Bone marrow smear · cell of interest centered in the field
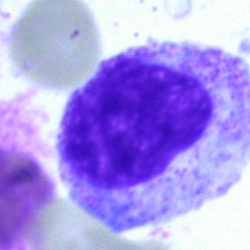Myelocyte.